Bone marrow aspirate smear: 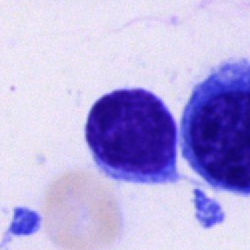
The cell shown is a lymphocyte.